Bone marrow smear: 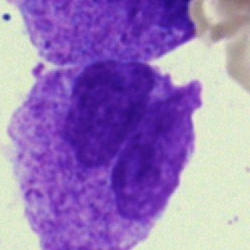Impression → blast.